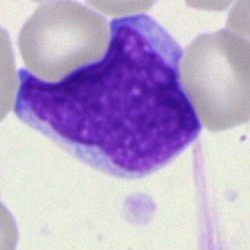{"cell_type": "blast cell"}